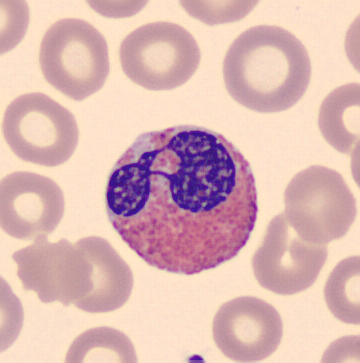
Impression → eosinophil.